Bone marrow aspirate smear
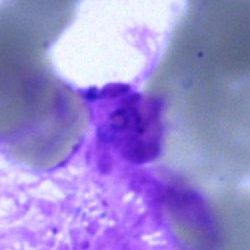

Specimen: bone marrow aspirate smear.
Morphological class: artifact.